MGG-stained · bone marrow smear
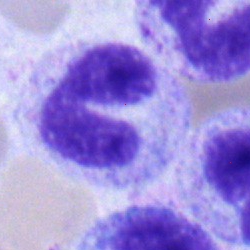Cell at the center identified as a neutrophil (segmented).